Brightfield, 40× oil-immersion objective. Bone marrow aspirate smear — 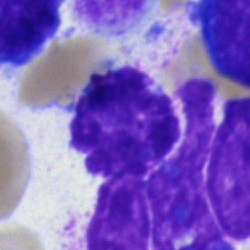An artifact.